Bone marrow aspirate smear.
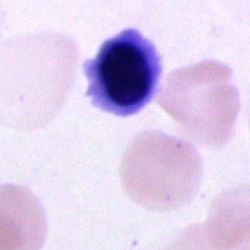
Morphology consistent with a nucleated red cell.